40× objective, oil immersion · bone marrow aspirate smear: 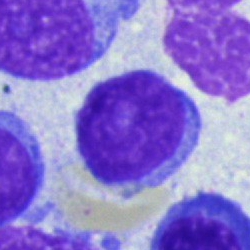
Cell at the center identified as a lymphocyte.